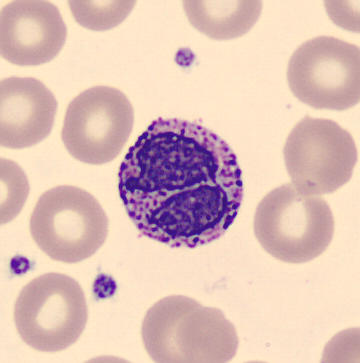

Impression → basophil. Preparation: Peripheral blood smear.